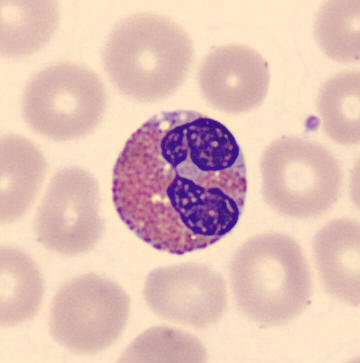

Peripheral blood film; May-Grünwald-Giemsa-stained.

Impression → eosinophilic granulocyte.